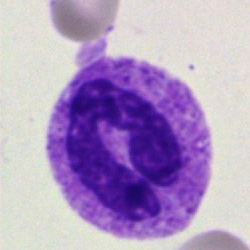{"cell_type": "neutrophil (segmented)", "lineage": "myeloid"}